Field centered on one cell · brightfield, 40× oil-immersion objective · bone marrow aspirate smear: 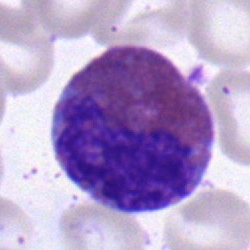
Morphological class: eosinophil.